Peripheral blood film
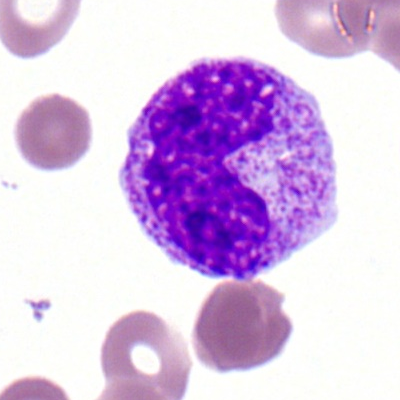
{"cell_type": "neutrophil (band)", "lineage": "myeloid"}